Bone marrow smear — 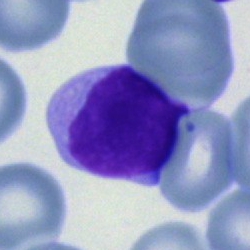Cell: lymphocyte.